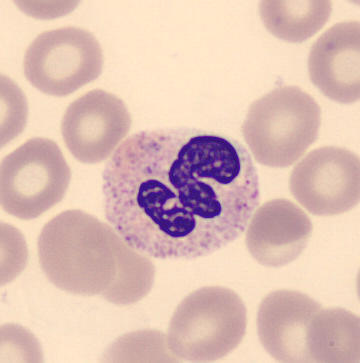 Peripheral blood smear.

{"cell_type": "segmented neutrophil", "lineage": "myeloid"}